Pappenheim-stained. Bone marrow smear:
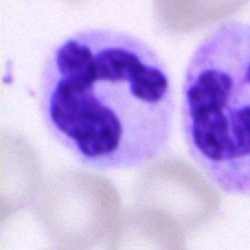Q: Which cell type is shown here?
A: A polymorphonuclear neutrophil.